Peripheral blood smear: 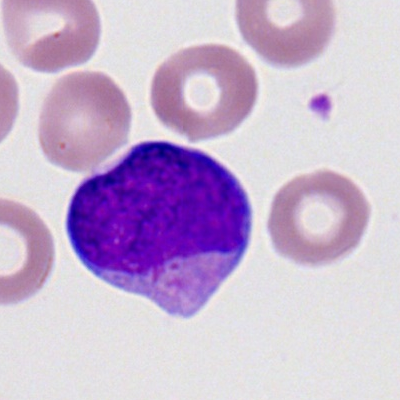 {"cell_type": "myeloid blast", "lineage": "myeloid"}